Bone marrow smear: 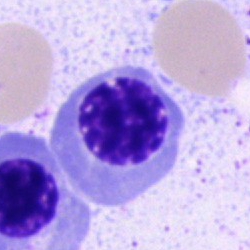 The cell shown is a normoblast.